Brightfield microscopy, 40× oil immersion · MGG-stained · bone marrow smear
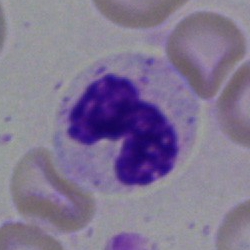
{"cell_type": "neutrophil (segmented)"}